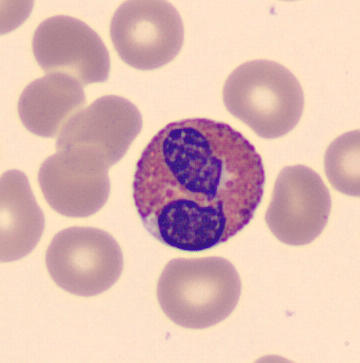 Preparation: Peripheral blood film.
The cell shown is an eosinophil.